Bone marrow aspirate smear:
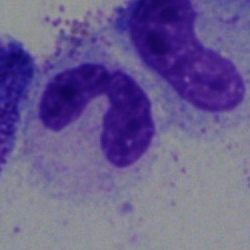Specimen: bone marrow aspirate smear.
Cell: segmented neutrophil.
Lineage: myeloid.